May-Grünwald-Giemsa/Pappenheim stain; 250×250 px; bone marrow smear: 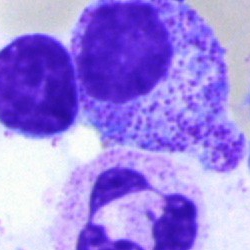
The cell type is myelocyte.